Bone marrow smear — 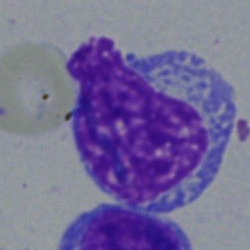
Cell — artefact.